May-Grünwald-Giemsa/Pappenheim stain · bone marrow smear
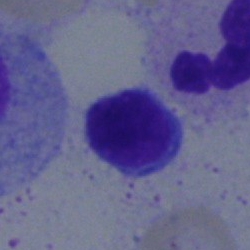 Morphology — lymphocyte.